250 by 250 pixels. Bone marrow aspirate smear.
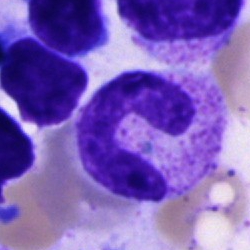

Morphology → band-form neutrophil.